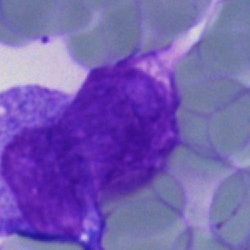 Specimen: bone marrow smear.
Morphological class: blast cell.